Bone marrow aspirate smear:
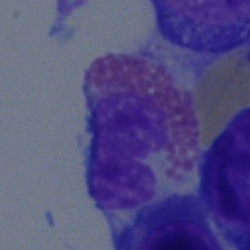The cell is eosinophilic granulocyte.